400×400. Peripheral blood film. 100× objective, oil immersion
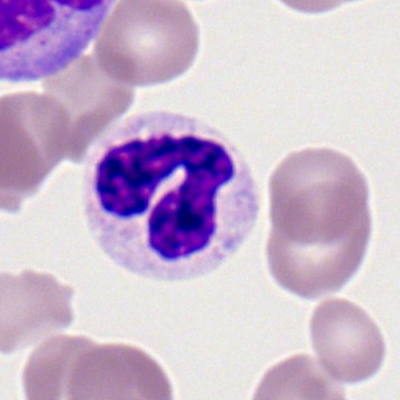Cell at the center identified as a neutrophil (segmented).